Bone marrow smear. Brightfield, 40× oil-immersion objective — 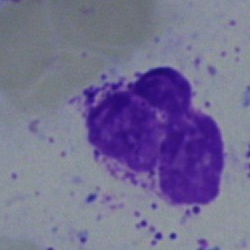 Segmented neutrophil.